Bone marrow smear: 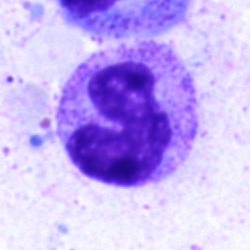
{"cell_type": "stab cell"}